100× objective, oil immersion · peripheral blood film: 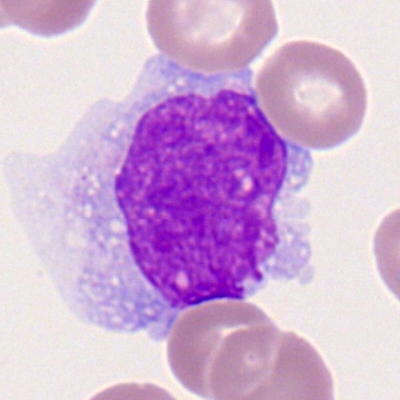
The cell shown is a monocyte.